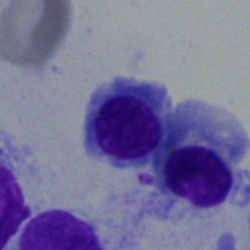 The classification is nucleated red blood cell.